Bone marrow aspirate smear. Cropped around one cell
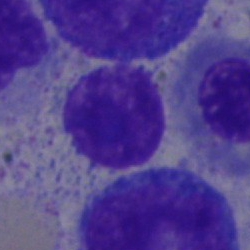Cell: lymphocyte.